250×250 px · bone marrow aspirate smear — 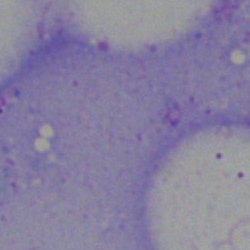
Morphology → artifact.